Bone marrow aspirate smear; May-Grünwald-Giemsa stain
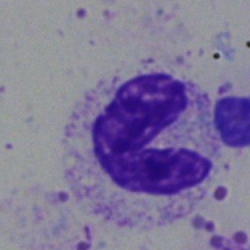

{"cell_type": "stab cell", "lineage": "myeloid"}